Bone marrow aspirate smear
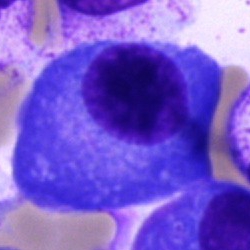

Morphology consistent with a plasma cell.